Bone marrow aspirate smear
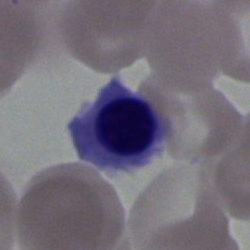

Cell at the center identified as a normoblast.